Peripheral blood film. Field centered on one cell. Brightfield, 100× oil-immersion objective — 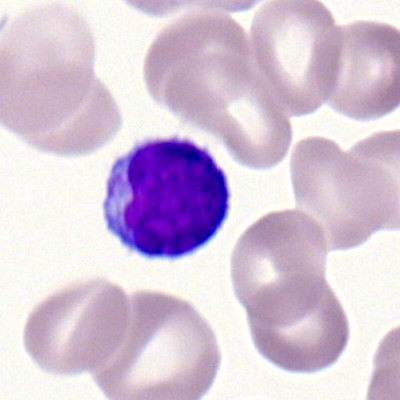This is a typical lymphocyte.